Brightfield microscopy, 40× oil immersion · cropped around one cell · bone marrow aspirate smear.
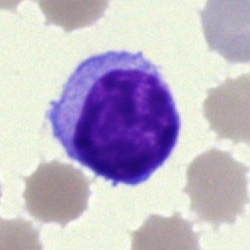

Cell — lymphocyte.